Single-cell crop · 40× objective, oil immersion · bone marrow smear: 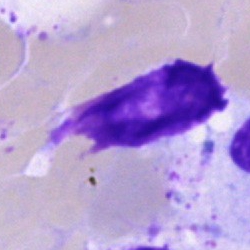An artefact.